Bone marrow smear · 250×250 — 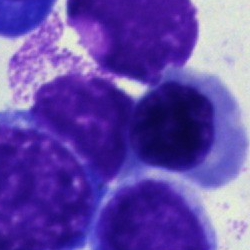
A nucleated red cell.